May-Grünwald-Giemsa stain. Bone marrow smear
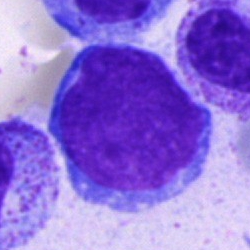
The cell shown is a blast.